Bone marrow aspirate smear
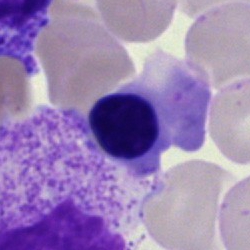 Cell at the center identified as an erythroblast.